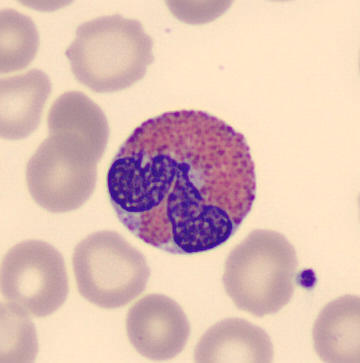Peripheral blood smear.
Cell at the center identified as an eosinophil.